May-Grünwald-Giemsa-stained · peripheral blood film · CellaVision DM96 digital cell image: 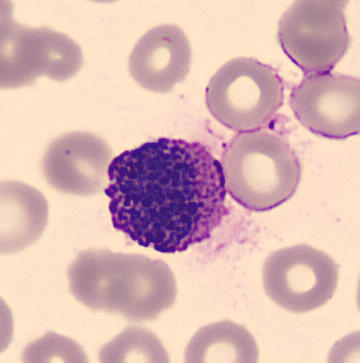 This is a basophil.